Bone marrow aspirate smear.
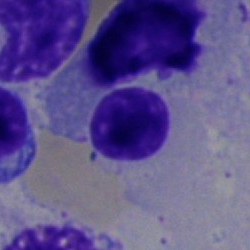
The classification is erythroblast.